Bone marrow aspirate smear. 250×250.
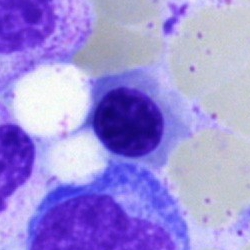
Nucleated red blood cell.